250×250 · field centered on one cell · bone marrow aspirate smear:
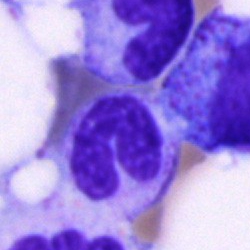
Morphological class: band neutrophil.